Bone marrow smear.
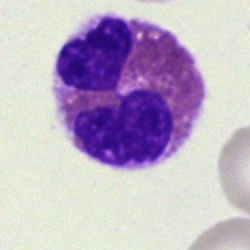Cell type: eosinophil.